MGG-stained · cell of interest centered in the field · bone marrow aspirate smear — 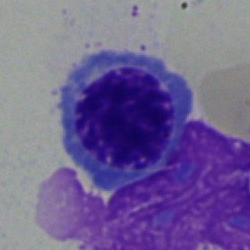 Specimen: bone marrow aspirate smear.
Morphological class: erythroblast.
Lineage: erythroid.